Bone marrow aspirate smear; MGG-stained — 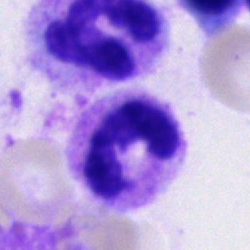 Showing a neutrophil (segmented).